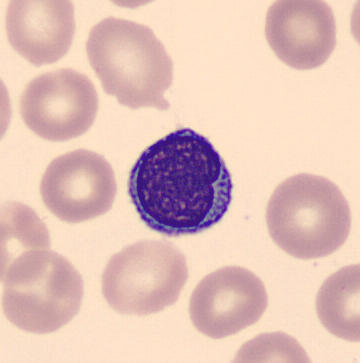Peripheral blood smear. A lymphocyte.